Romanowsky stain. Peripheral blood film. 400×400 px
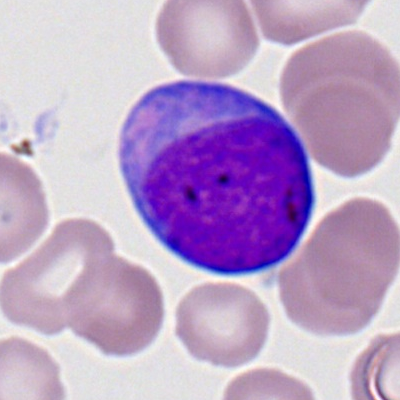This is a myeloblast.